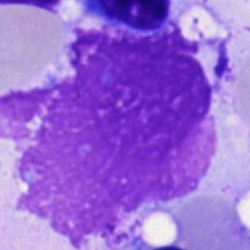
Morphological class — artefact.